Cell of interest centered in the field · bone marrow smear — 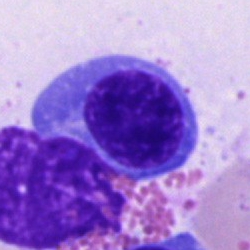Showing a normoblast.